Bone marrow smear. Cropped around one cell. 250 by 250 pixels: 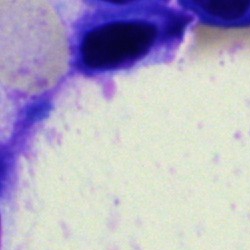
Morphology consistent with an artifact.